Bone marrow aspirate smear
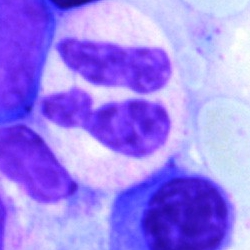

Specimen: bone marrow smear.
Cell type: segmented neutrophil.